Bone marrow smear · 250 by 250 pixels · Pappenheim-stained — 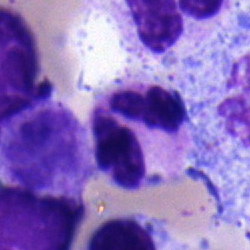Morphological class — neutrophil (segmented).